Bone marrow aspirate smear.
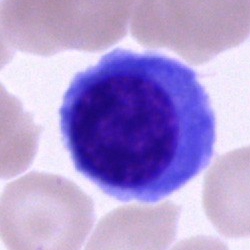The morphological class is nucleated red blood cell.